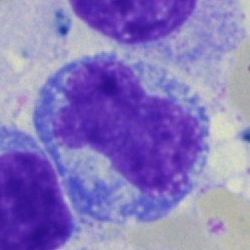 Bone marrow aspirate smear, cell at the center — unidentifiable cell.